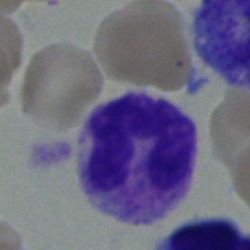

Morphology — stab cell.